250×250; May-Grünwald-Giemsa stain; bone marrow aspirate smear:
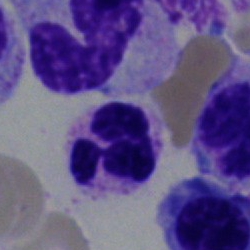

Impression → neutrophil (segmented).